Bone marrow smear — 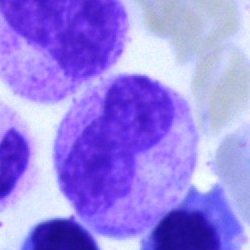

The morphological class is band neutrophil.